Bone marrow aspirate smear; May-Grünwald-Giemsa/Pappenheim stain
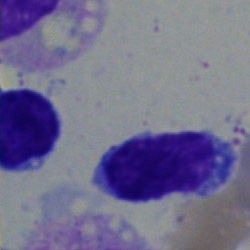

Q: What is the morphological classification of this cell?
A: A lymphocyte.